Bone marrow smear. 40× objective, oil immersion
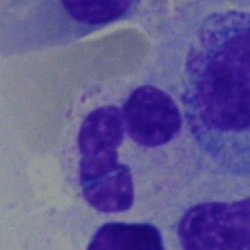

Q: What type of cell is this?
A: A neutrophil (segmented).